Bone marrow aspirate smear — 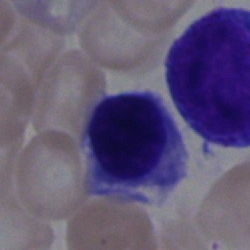 Cell: nucleated red blood cell.